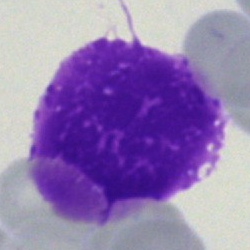Specimen: bone marrow smear.
Cell: artifact.